Bone marrow aspirate smear: 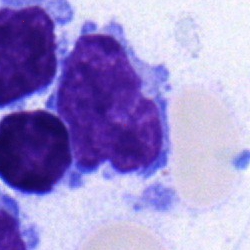
This is a lymphocyte.